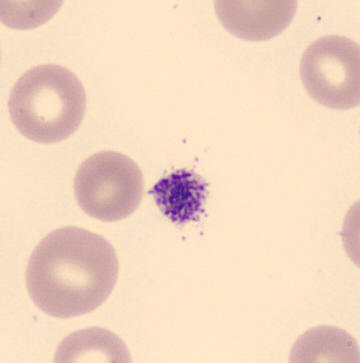
Specimen: peripheral blood smear.
Classification: thrombocyte.